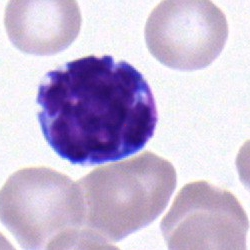

Cell type — lymphocyte.